Peripheral blood smear
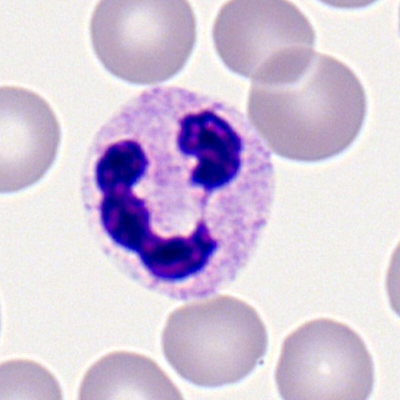Cell at the center identified as a neutrophil (segmented).